Bone marrow smear · 250×250 px
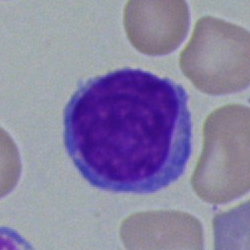
Q: What is the morphological classification of this cell?
A: Lymphocyte.